Bone marrow smear
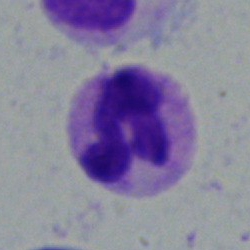The classification is polymorphonuclear neutrophil.